Bone marrow aspirate smear · brightfield, 40× oil-immersion objective · image size 250×250 — 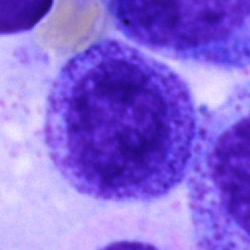

Impression — progranulocyte.